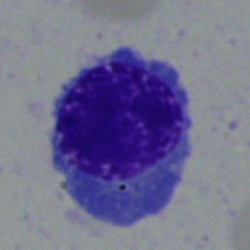Plasma cell.